250 by 250 pixels; bone marrow smear:
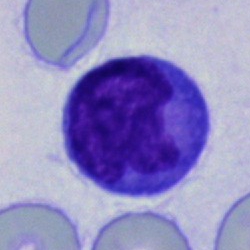

Monocyte.